Single-cell crop · bone marrow smear.
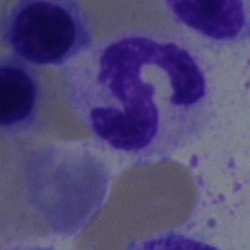

Cell = polymorphonuclear neutrophil.